Bone marrow smear
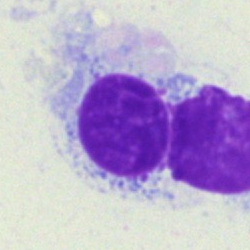
Cell type = lymphocyte.